Single-cell crop; peripheral blood smear:
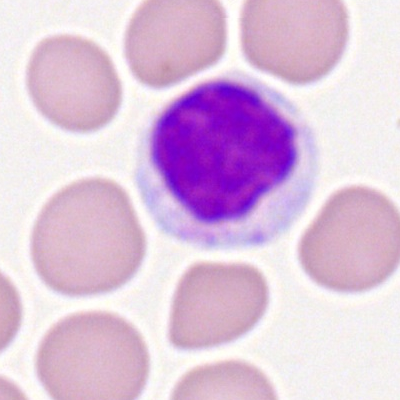Specimen: peripheral blood smear.
Classification: lymphocyte.